Bone marrow aspirate smear; May-Grünwald-Giemsa stain — 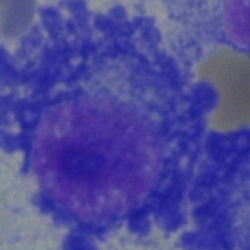 This is a plasma cell.